Bone marrow aspirate smear
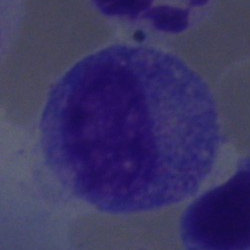

Impression — promyelocyte.